Bone marrow smear; 250×250 px:
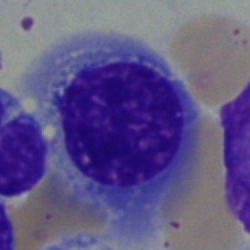
The classification is nucleated red blood cell.